Bone marrow aspirate smear
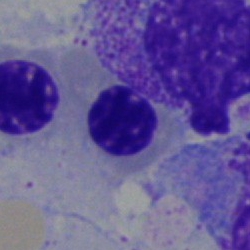
Normoblast.